Bone marrow aspirate smear
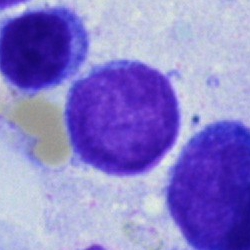 Q: What is the morphological classification of this cell?
A: A blast cell.